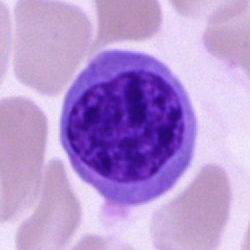

Morphological class — normoblast.